Bone marrow smear
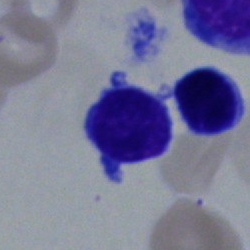
Q: Identify the cell.
A: A lymphocyte.